Bone marrow aspirate smear
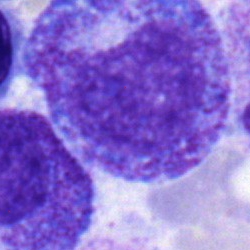Q: Which cell type is shown here?
A: Promyelocyte.